Bone marrow aspirate smear: 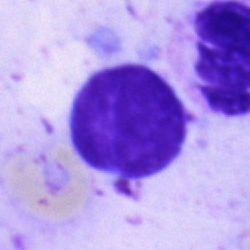

Lymphocyte.